Bone marrow smear. Pappenheim-stained — 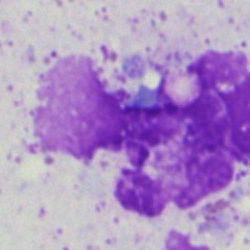This is an artefact.